250×250 · bone marrow aspirate smear: 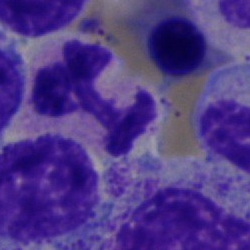Neutrophil (segmented).